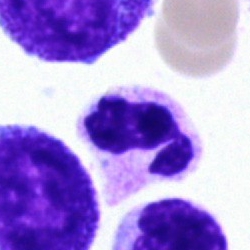

Bone marrow aspirate smear, cell at the center — segmented neutrophil.